40× oil immersion · bone marrow aspirate smear · 250 by 250 pixels — 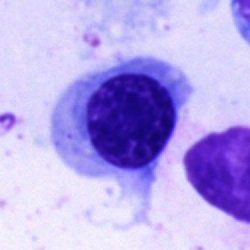
Cell: nucleated red cell.